MGG-stained. Bone marrow smear. 40× oil immersion.
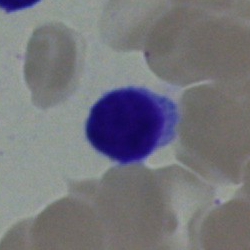

Specimen: bone marrow smear.
Cell: lymphocyte.
Lineage: lymphoid.